Bone marrow aspirate smear: 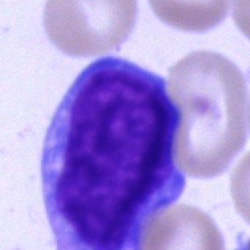
Cell = blast cell.